Bone marrow aspirate smear
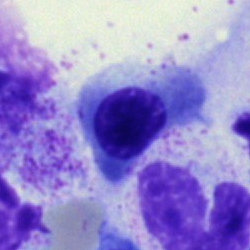Classification = erythroblast.